360×363. May Grünwald-Giemsa stain. Peripheral blood film — 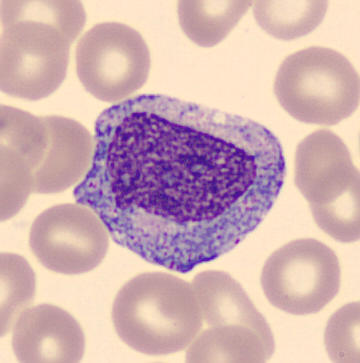
Specimen: peripheral blood film.
Morphological class: promyelocyte.